Bone marrow aspirate smear. Brightfield microscopy, 40× oil immersion.
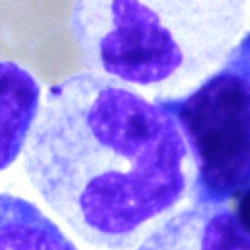This is a band-form neutrophil.